Bone marrow aspirate smear
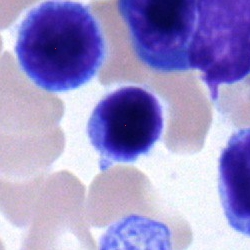Morphology consistent with a lymphocyte.